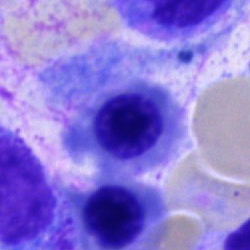

Single-cell crop from a bone marrow smear: nucleated red blood cell.